Peripheral blood smear:
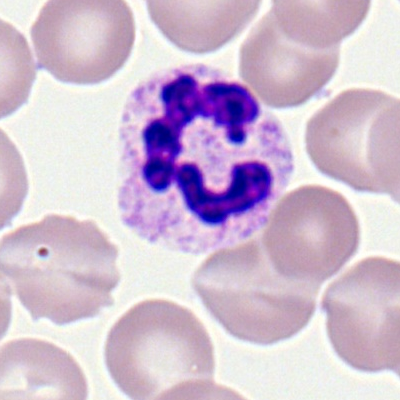

Q: What type of cell is this?
A: It is a polymorphonuclear neutrophil.